Peripheral blood smear:
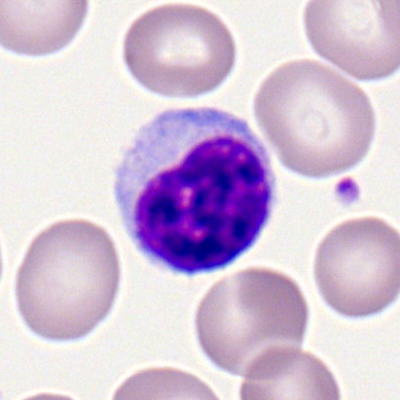 {"cell_type": "lymphocyte", "lineage": "lymphoid"}